Bone marrow aspirate smear — 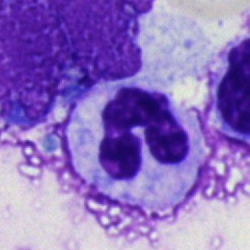 Impression — polymorphonuclear neutrophil.